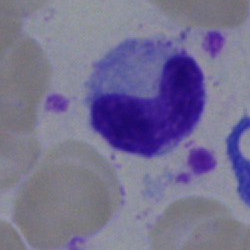 Showing a band neutrophil.